100× oil immersion. Peripheral blood film. 400×400.
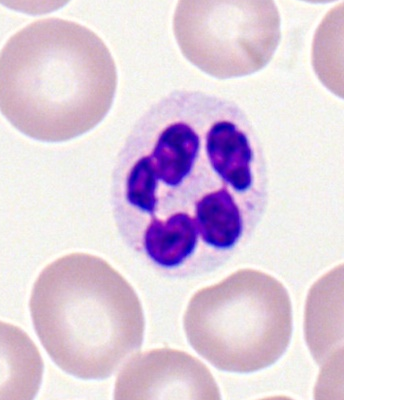 Polymorphonuclear neutrophil.